Bone marrow aspirate smear.
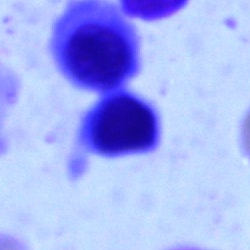Q: What cell is this?
A: A lymphocyte.